Cell of interest centered in the field; bone marrow smear: 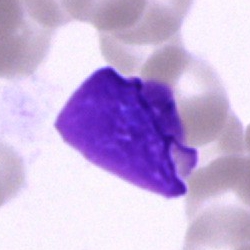
Q: What is shown here?
A: An artifact.